May-Grünwald-Giemsa stain. Bone marrow aspirate smear. 40× objective, oil immersion:
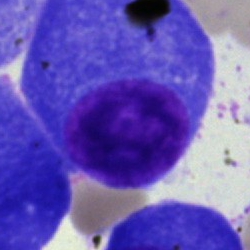 Plasma cell.